Automated cell imaging (CellaVision DM96) · peripheral blood smear · MGG-stained:
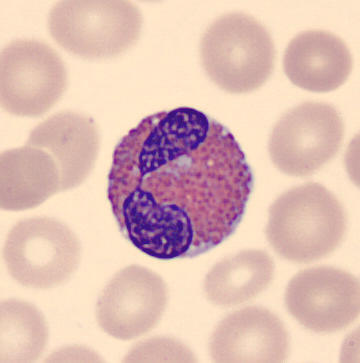 The cell type is eosinophilic granulocyte.